Bone marrow smear — 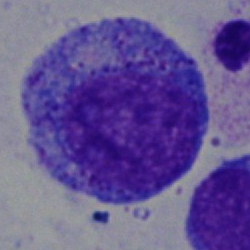

Classification: promyelocyte.